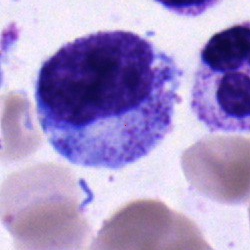
A myelocyte on a bone marrow smear.